Bone marrow aspirate smear:
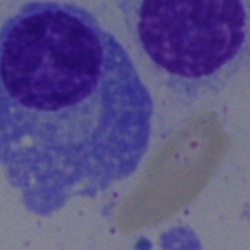 Q: What cell is this?
A: It is a plasma cell.